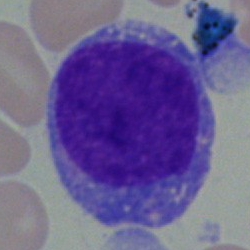

Cell type: blast.